Bone marrow aspirate smear; field centered on one cell: 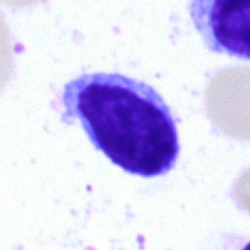
Lymphocyte.